May-Grünwald-Giemsa/Pappenheim stain; bone marrow aspirate smear — 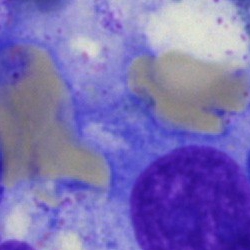
This is a plasmacyte.